Bone marrow smear: 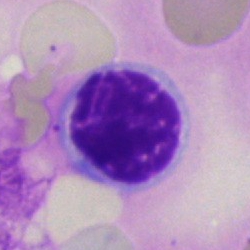
Specimen: bone marrow aspirate smear.
Morphological class: lymphocyte.
Lineage: lymphoid.